Image size 250×250. Bone marrow smear — 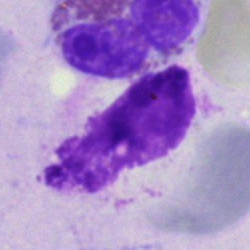
Cell = artifact.